Romanowsky-type stain. Peripheral blood smear.
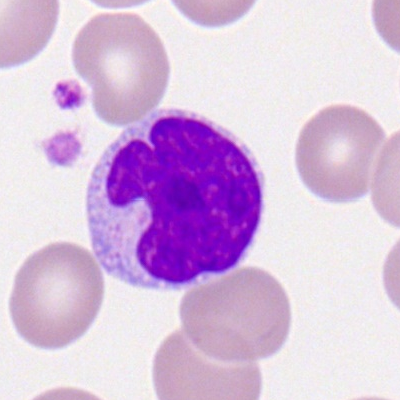 Cell = lymphocyte.